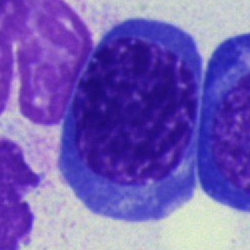

Morphological class = normoblast.